Bone marrow aspirate smear. May-Grünwald-Giemsa stain: 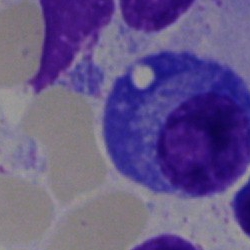
A plasma cell.